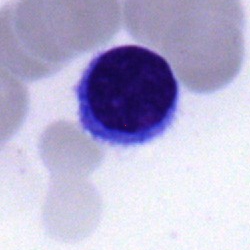
Specimen: bone marrow aspirate smear.
Cell: lymphocyte.